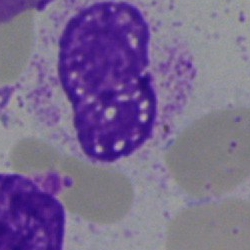

Q: What is shown here?
A: An artefact.